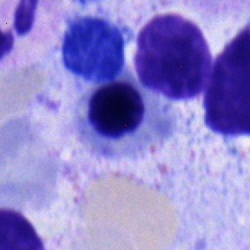 Cell at the center identified as an erythroblast.